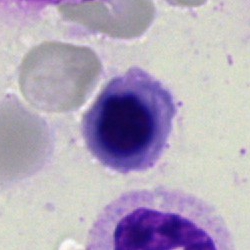

Impression — erythroblast.